Bone marrow smear
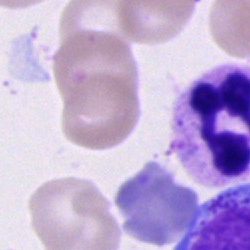 Classification: segmented neutrophil.